Peripheral blood smear · 400 by 400 pixels:
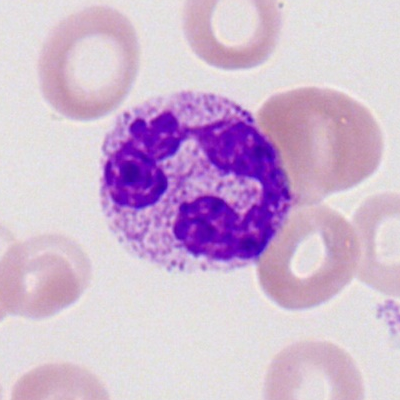Q: Identify the cell.
A: This is a polymorphonuclear neutrophil.